40× objective, oil immersion · bone marrow smear: 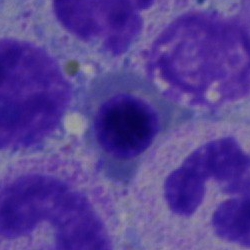Nucleated red cell.